Bone marrow aspirate smear.
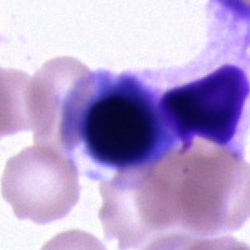 Classification = artifact.